Bone marrow smear. Cropped around one cell:
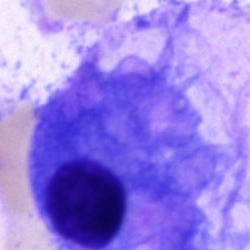 Showing a plasmacyte.